Peripheral blood smear · cropped around one cell: 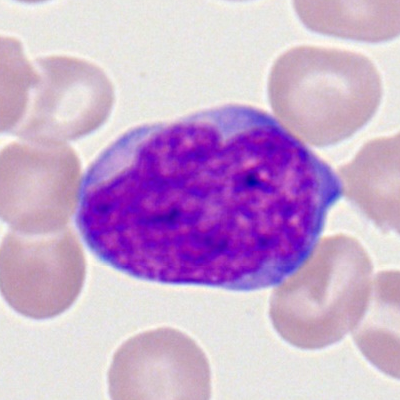

Morphological class: myeloid blast.